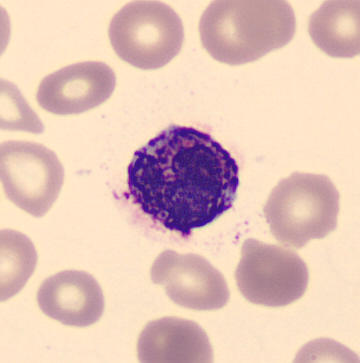 Q: What is the morphological classification of this cell?
A: This is a basophilic granulocyte.
Peripheral blood smear.